Image size 400×400; peripheral blood smear; M8 digital microscope (Precipoint), 100× oil immersion — 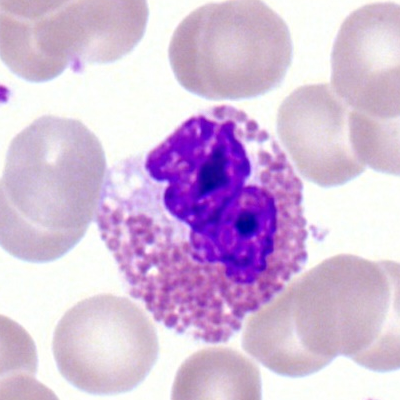{"cell_type": "eosinophil", "lineage": "myeloid"}